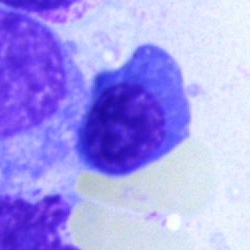

Q: What type of cell is this?
A: This is a polymorphonuclear neutrophil.